Bone marrow smear:
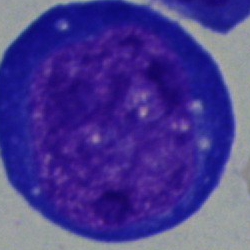Showing a pronormoblast.